Bone marrow aspirate smear:
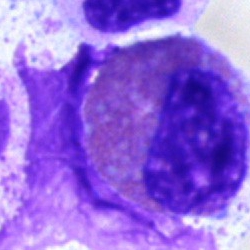
The classification is eosinophil.